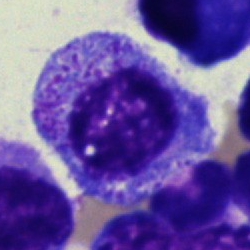
Classification — promyelocyte.